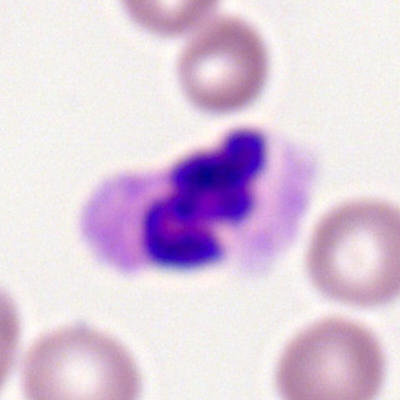 Q: What cell is this?
A: A segmented neutrophil.